Bone marrow smear:
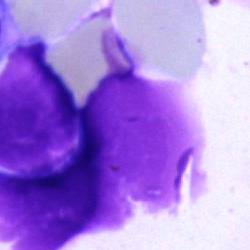

Q: What is shown here?
A: An artifact.